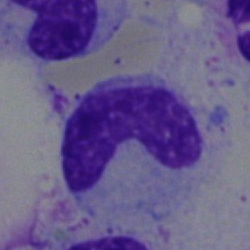This is a stab cell.